Pappenheim-stained; brightfield, 40× oil-immersion objective; bone marrow aspirate smear.
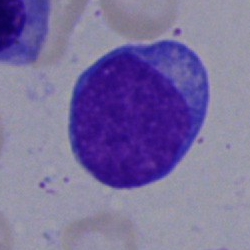

Morphology consistent with a blast.